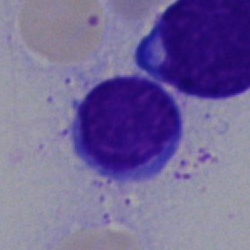Morphological class — lymphocyte.